250×250 px · bone marrow smear.
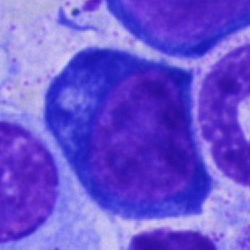Morphology → pronormoblast.